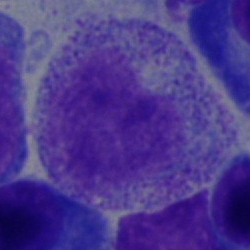

Single-cell crop from a bone marrow smear: myelocyte.